Bone marrow aspirate smear; 250×250: 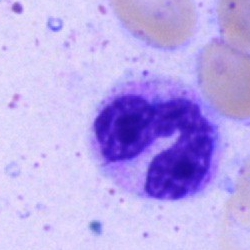

Impression → neutrophil (segmented).